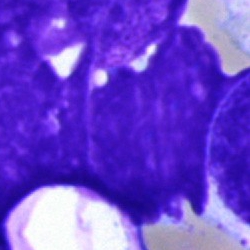 Q: What is shown here?
A: It is an artefact.